Peripheral blood film:
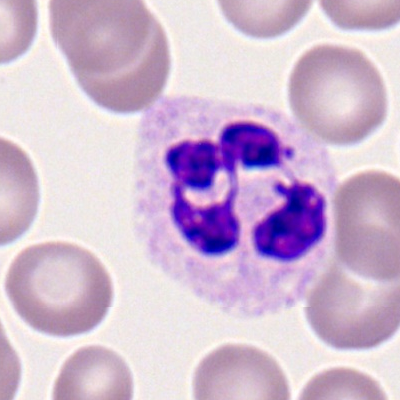

The morphological class is polymorphonuclear neutrophil.